Field centered on one cell · 250×250 px · bone marrow smear:
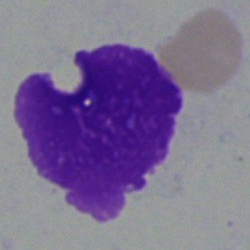Morphology consistent with an artifact.